Brightfield microscopy, 40× oil immersion; 250 by 250 pixels; bone marrow aspirate smear:
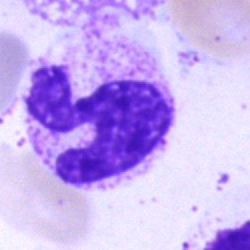Showing a polymorphonuclear neutrophil.